May-Grünwald-Giemsa stain · bone marrow smear.
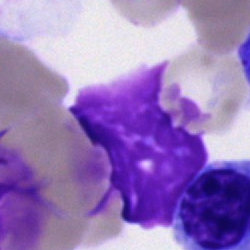

Q: What is shown here?
A: This is an artifact.